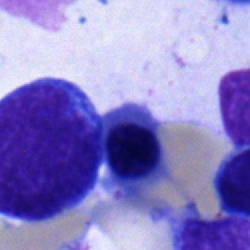
Specimen: bone marrow aspirate smear.
Morphological class: normoblast.
Lineage: erythroid.